Bone marrow smear — 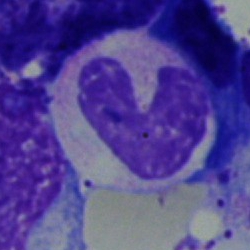 A stab cell.